Bone marrow aspirate smear · single-cell crop.
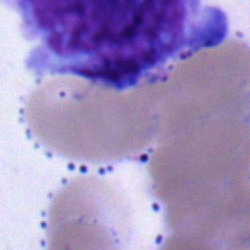

Cell at the center identified as a blast.